MGG-stained. Bone marrow smear
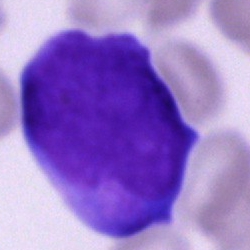Specimen: bone marrow aspirate smear.
Cell type: blast cell.